Bone marrow aspirate smear; 40× objective, oil immersion.
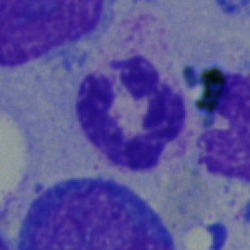 Q: Identify the cell.
A: Segmented neutrophil.